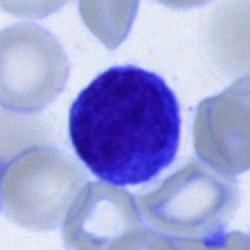
Impression → lymphocyte.